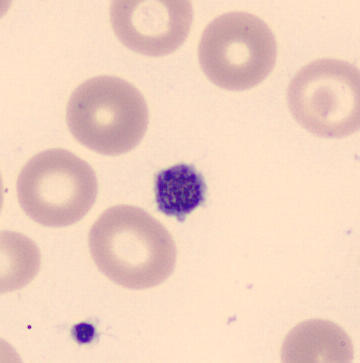

A thrombocyte.

Peripheral blood film.